Cropped around one cell; Pappenheim-stained; bone marrow smear:
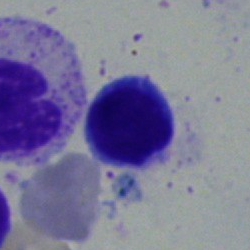Classification = lymphocyte.